Bone marrow aspirate smear:
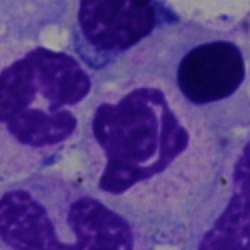
A neutrophil (segmented).